Bone marrow smear:
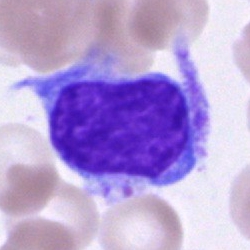This is a lymphocyte.